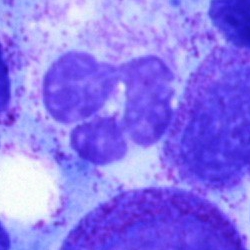

Q: What type of cell is this?
A: It is a segmented neutrophil.